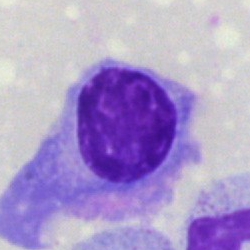

Morphological class = plasmacyte.